Bone marrow smear · 250×250 px:
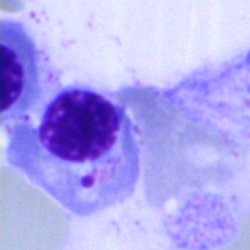
Morphology — erythroblast.